Bone marrow smear · 40× objective, oil immersion
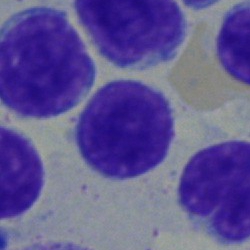 Morphology consistent with a lymphocyte.